May-Grünwald-Giemsa/Pappenheim stain. Bone marrow aspirate smear — 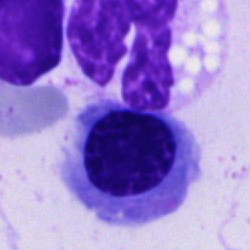 Q: What type of cell is this?
A: It is an erythroblast.